250×250. Bone marrow smear: 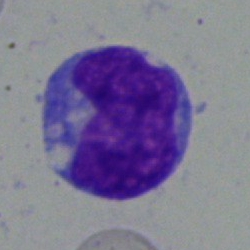
Morphology consistent with a blast cell.